Bone marrow smear
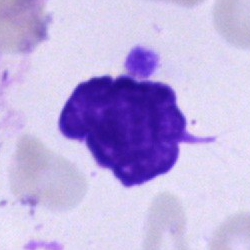Showing an artefact.